Bone marrow aspirate smear
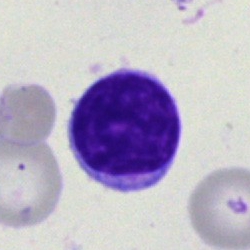 Morphology — lymphocyte.